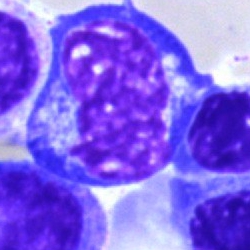

Showing an artifact.